Bone marrow aspirate smear; 250×250 px: 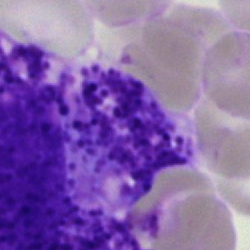
Specimen: bone marrow smear.
Morphological class: other cell type.